Bone marrow smear
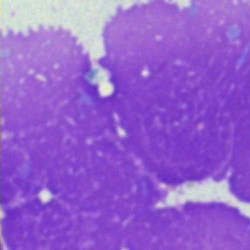
{"cell_type": "artefact"}